Bone marrow aspirate smear; 40× oil immersion; May-Grünwald-Giemsa/Pappenheim stain.
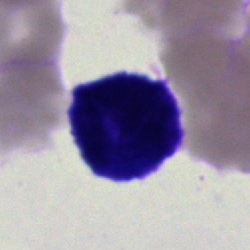Morphology consistent with an artifact.